Field centered on one cell; bone marrow aspirate smear
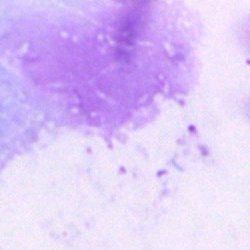 Specimen: bone marrow aspirate smear.
Cell: artefact.